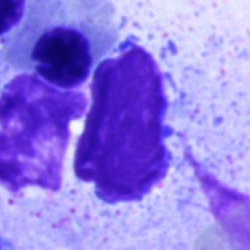

Specimen: bone marrow aspirate smear.
Classification: artefact.